Bone marrow aspirate smear: 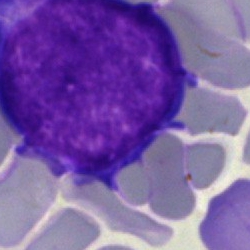 Q: What is shown here?
A: A blast.